Bone marrow smear · Pappenheim-stained · 40× objective, oil immersion.
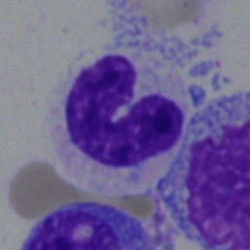Morphology consistent with a band-form neutrophil.